Peripheral blood smear · Romanowsky-stained · 400×400 px
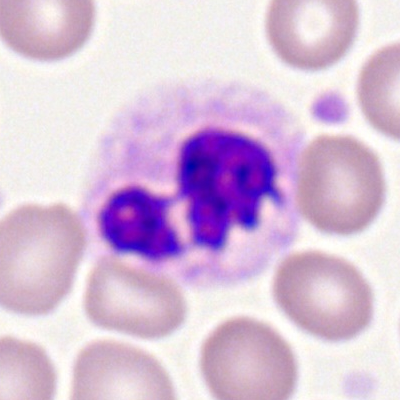

Classification: polymorphonuclear neutrophil.